Brightfield microscopy, 40× oil immersion; bone marrow aspirate smear; May-Grünwald-Giemsa stain — 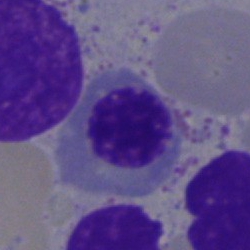 An erythroblast.